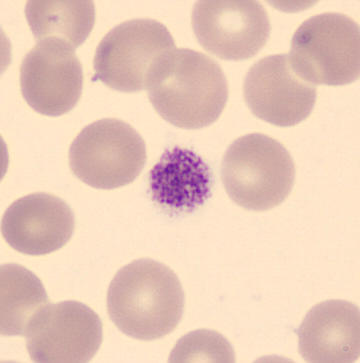

Impression → platelet. Peripheral blood smear; MGG stain.